Image size 250×250. Bone marrow aspirate smear. May-Grünwald-Giemsa/Pappenheim stain
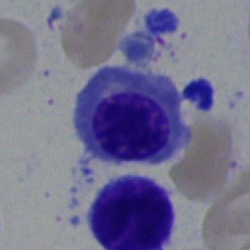 Morphological class = nucleated red cell.